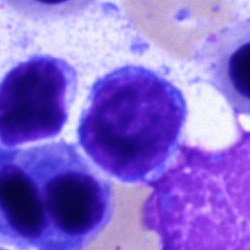 Q: What is shown here?
A: It is a lymphocyte.